MGG-stained; cell of interest centered in the field; bone marrow aspirate smear: 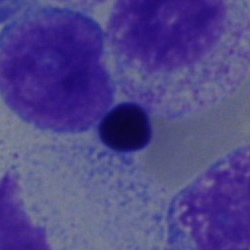Showing a nucleated red cell.